Bone marrow aspirate smear — 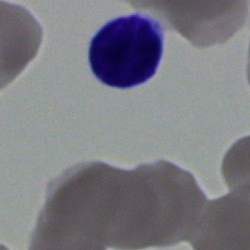A lymphocyte.